250×250. MGG-stained. Bone marrow smear — 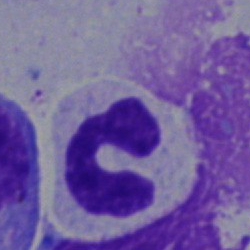

Specimen: bone marrow smear.
Cell: polymorphonuclear neutrophil.